Bone marrow smear; cropped around one cell
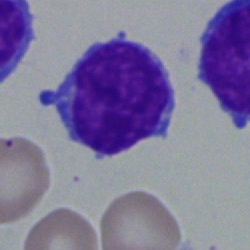

A lymphocyte.